Bone marrow smear: 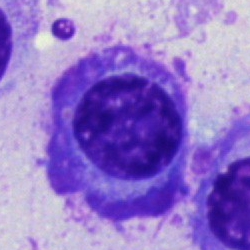 A plasma cell.